Peripheral blood smear:
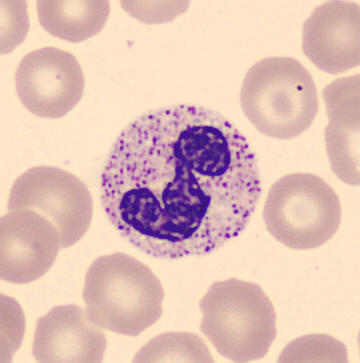 Morphological class = polymorphonuclear neutrophil.